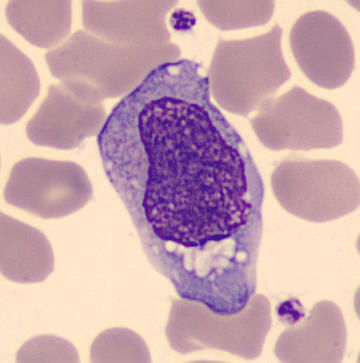Identified as a monocyte.
360 by 363 pixels; peripheral blood smear; cell of interest centered in the field.